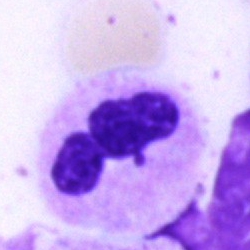
Q: Which cell type is shown here?
A: A neutrophil (segmented).